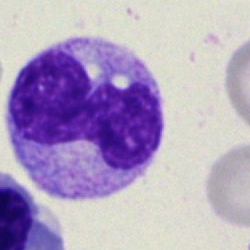

Monocyte.